250×250 px. Bone marrow smear. Cell of interest centered in the field:
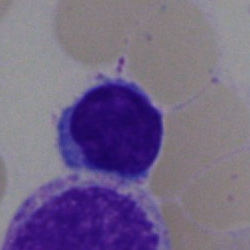A lymphocyte.